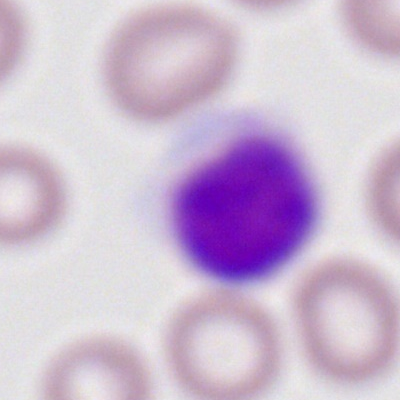
The classification is lymphocyte.